Cell of interest centered in the field; bone marrow aspirate smear
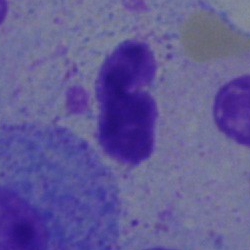This is a neutrophil (segmented).